Bone marrow smear. 250 by 250 pixels: 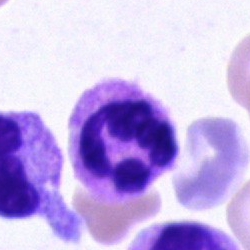
The cell shown is a polymorphonuclear neutrophil.